Cropped around one cell; bone marrow smear — 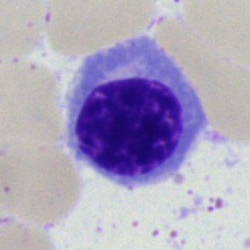 Cell: erythroblast.